Brightfield, 100× oil-immersion objective. Peripheral blood film. Cell of interest centered in the field.
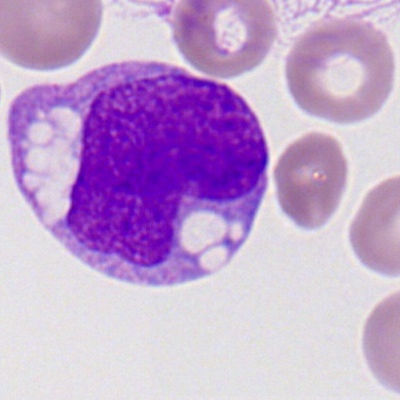

The cell shown is a monocyte.